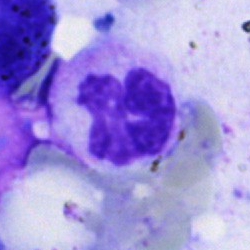A neutrophil (segmented).